Bone marrow aspirate smear.
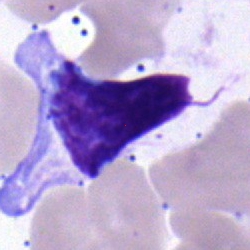Morphology consistent with a lymphocyte.